Peripheral blood smear · image size 360×363 · MGG-stained — 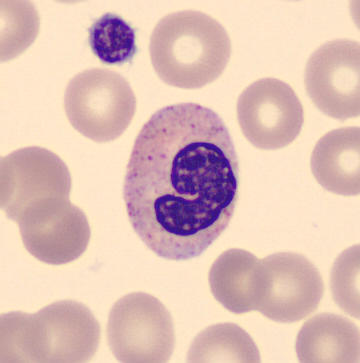

Specimen: peripheral blood smear.
Cell: neutrophil (band).
Lineage: myeloid.